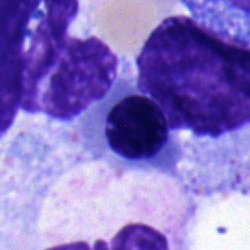Morphological class = nucleated red blood cell.